Bone marrow aspirate smear
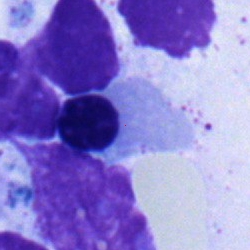
Specimen: bone marrow aspirate smear.
Cell type: nucleated red blood cell.
Lineage: erythroid.